Bone marrow aspirate smear — 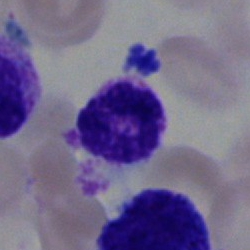This is a neutrophil (segmented).